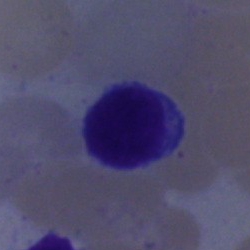
The classification is lymphocyte.